Bone marrow smear — 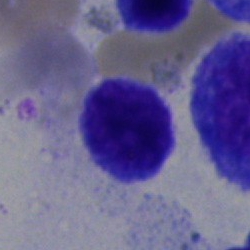

A lymphocyte.